Bone marrow smear — 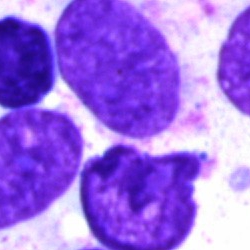

Q: What is shown here?
A: Artifact.